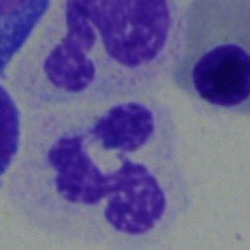 Specimen: bone marrow smear.
Cell type: neutrophil (segmented).
Lineage: myeloid.